Bone marrow smear.
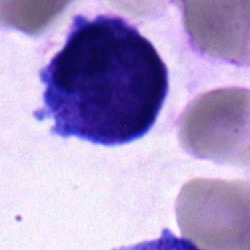
Q: What is the morphological classification of this cell?
A: This is a blast.